Bone marrow smear:
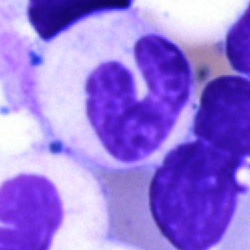Classification — neutrophil (band).